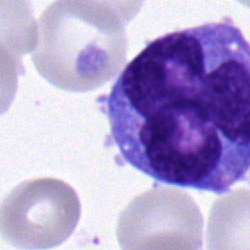 Bone marrow smear showing a monocyte.